Bone marrow aspirate smear: 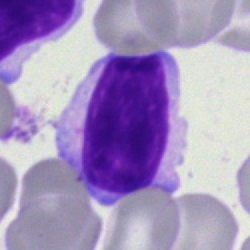 A lymphocyte.